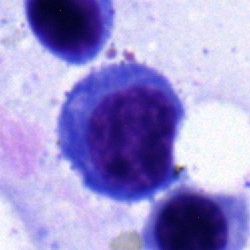 Nucleated red cell.